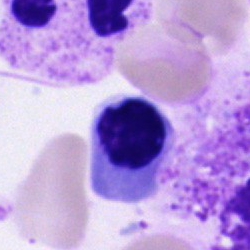

Bone marrow aspirate smear, cell at the center — normoblast.